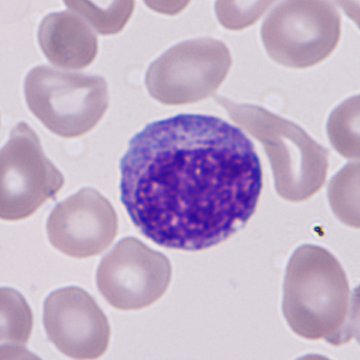 Q: What type of cell is this?
A: This is a granulocyte precursor.